Bone marrow smear · single-cell crop:
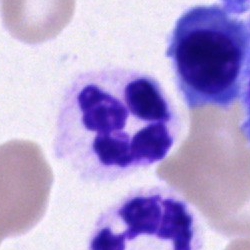The cell shown is a polymorphonuclear neutrophil.